Bone marrow aspirate smear. Single-cell crop:
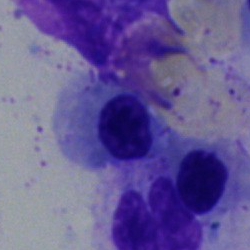
Showing a normoblast.